Peripheral blood film.
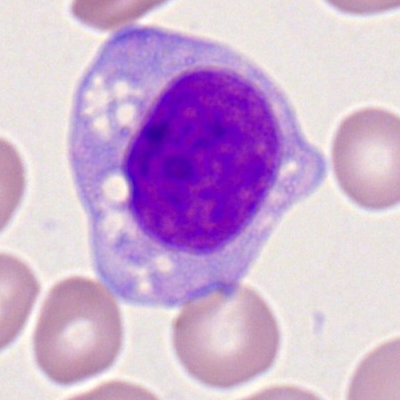

The classification is monocyte.